Bone marrow aspirate smear — 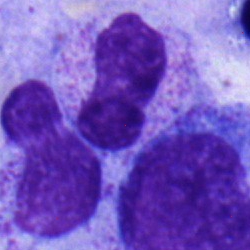 Classification — metamyelocyte.